Bone marrow smear · May-Grünwald-Giemsa/Pappenheim stain — 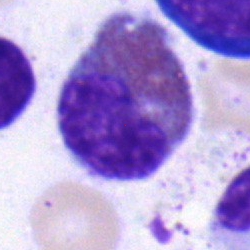

Q: What cell is this?
A: This is an eosinophil.